Bone marrow aspirate smear. Cropped around one cell.
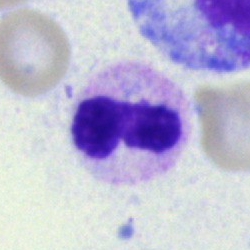 Impression — band neutrophil.